Bone marrow smear; cell of interest centered in the field — 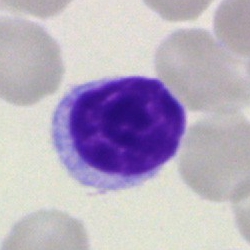

Lymphocyte.